Pappenheim-stained · bone marrow smear · cropped around one cell
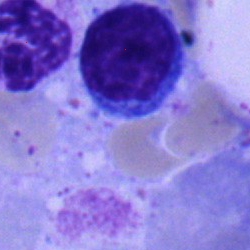

A lymphocyte.